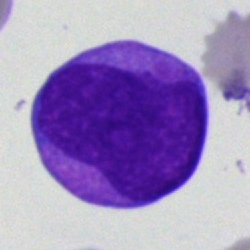 Cell type: blast cell.